Bone marrow smear; field centered on one cell.
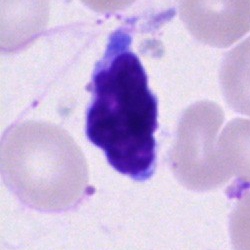
Lymphocyte.